Bone marrow smear
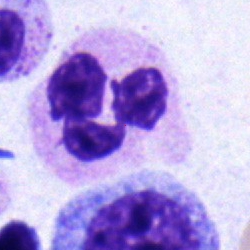The cell is neutrophil (segmented).